Cell of interest centered in the field; brightfield microscopy, 40× oil immersion; bone marrow smear:
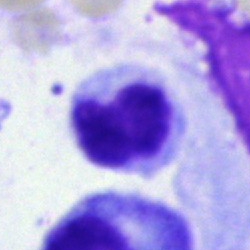
Morphology consistent with a band neutrophil.